Bone marrow smear:
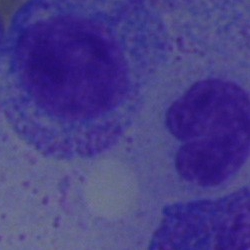Cell at the center identified as a myelocyte.